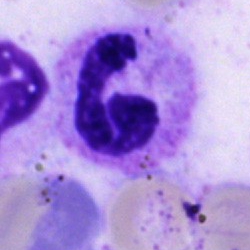
Q: What is the morphological classification of this cell?
A: Neutrophil (segmented).